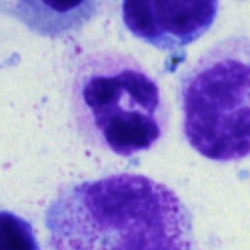
Cell type = neutrophil (segmented).